Peripheral blood film.
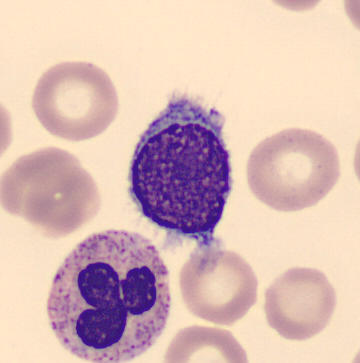

Specimen: peripheral blood film.
Cell type: lymphocyte.
Lineage: lymphoid.